Pappenheim-stained; 40× objective, oil immersion; bone marrow aspirate smear: 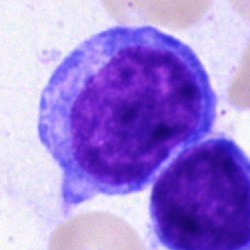 Q: What is shown here?
A: A blast.